Bone marrow smear
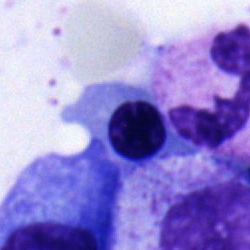

Q: What is the morphological classification of this cell?
A: It is a nucleated red blood cell.